250×250 px; 40× oil immersion; bone marrow smear:
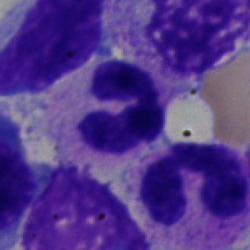Classification — polymorphonuclear neutrophil.